Image size 360×363 · peripheral blood smear
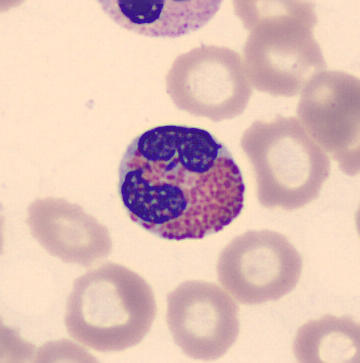

Showing an eosinophil.